Bone marrow smear.
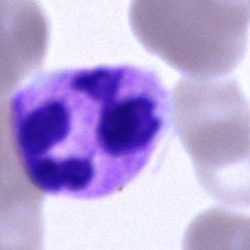 {"cell_type": "segmented neutrophil", "lineage": "myeloid"}